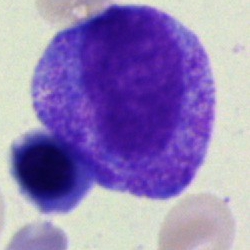

Cell type: progranulocyte.